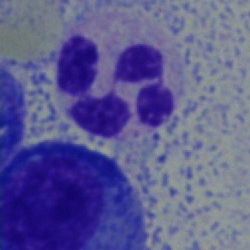
The cell shown is a neutrophil (segmented).